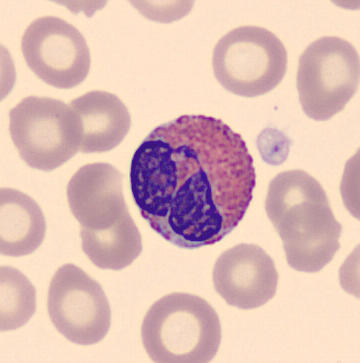
Peripheral blood smear. Cell type — eosinophil.